Bone marrow aspirate smear:
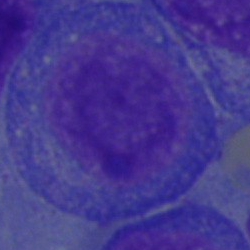
This is a progranulocyte.